Bone marrow aspirate smear:
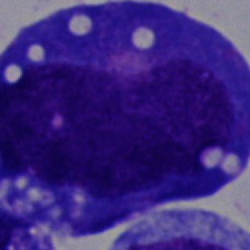 Morphology consistent with a blast.